Bone marrow smear; May-Grünwald-Giemsa stain
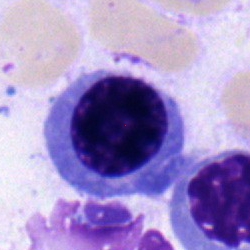
Cell at the center identified as a normoblast.